Brightfield, 40× oil-immersion objective · bone marrow aspirate smear · May-Grünwald-Giemsa/Pappenheim stain
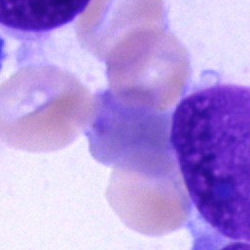 An artifact.